Bone marrow aspirate smear:
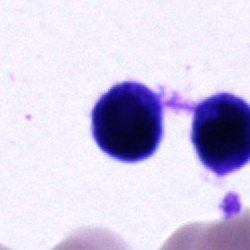 Classification = unidentifiable cell.